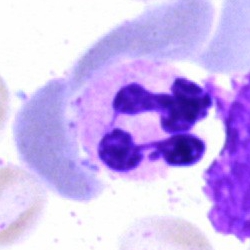

This is a polymorphonuclear neutrophil.